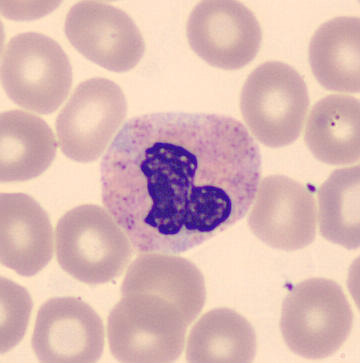 {"cell_type": "neutrophil (segmented)"}

May-Grünwald-Giemsa-stained. Peripheral blood film. Field centered on one cell.